Bone marrow smear.
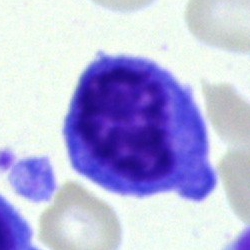
An unidentifiable cell.